MGG-stained · bone marrow aspirate smear — 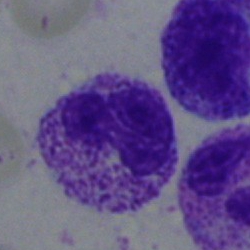 Segmented neutrophil.